Peripheral blood film: 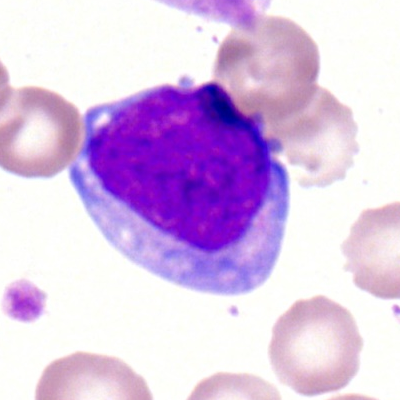

Cell type = myeloblast.